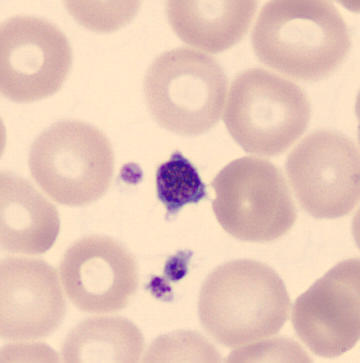 Q: What is shown here?
A: A thrombocyte.

Peripheral blood smear.